May-Grünwald-Giemsa stain. Field centered on one cell. Bone marrow aspirate smear.
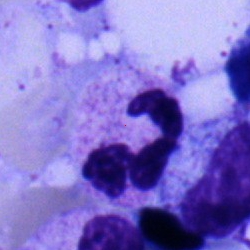 Specimen: bone marrow aspirate smear.
Cell: polymorphonuclear neutrophil.
Lineage: myeloid.